Bone marrow aspirate smear · 40× objective, oil immersion: 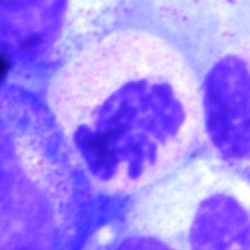

Cell at the center identified as a segmented neutrophil.